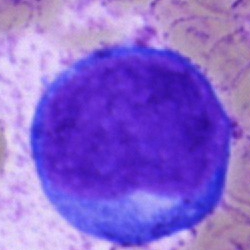Morphology consistent with a blast.